Bone marrow smear.
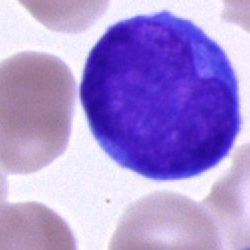

Morphological class: blast.